Brightfield microscopy, 40× oil immersion · bone marrow aspirate smear.
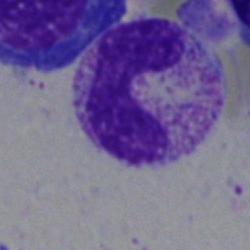
Stab cell.